Bone marrow smear:
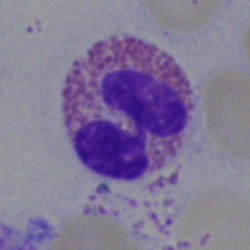 The cell type is eosinophil.